Peripheral blood film:
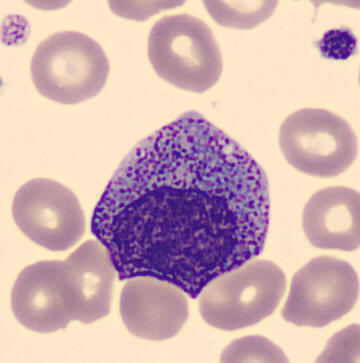

Morphological class = promyelocyte.